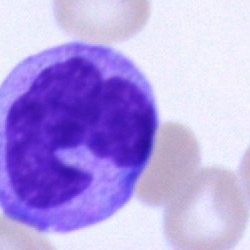{"cell_type": "monocyte"}